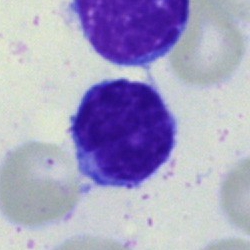
Q: Identify the cell.
A: Lymphocyte.